Bone marrow aspirate smear. 250×250
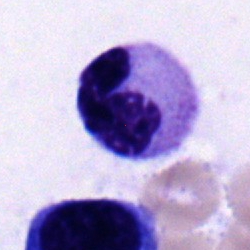

Specimen: bone marrow smear.
Morphological class: band neutrophil.
Lineage: myeloid.